Field centered on one cell · bone marrow aspirate smear: 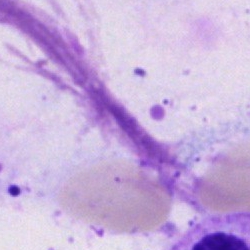 This is an artefact.